Bone marrow aspirate smear.
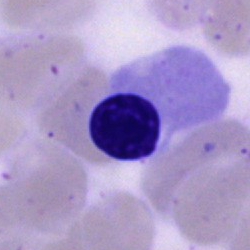

Morphological class = erythroblast.